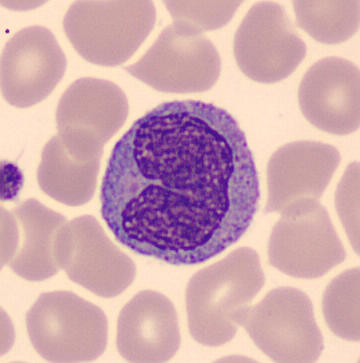
This is a monocyte.